Bone marrow smear:
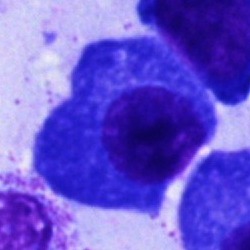Showing a plasma cell.